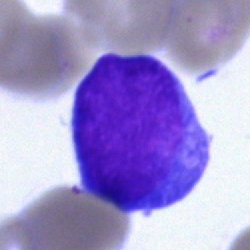

Q: What is shown here?
A: This is a blast cell.